Bone marrow aspirate smear
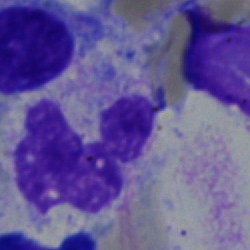{"cell_type": "polymorphonuclear neutrophil"}